Bone marrow aspirate smear: 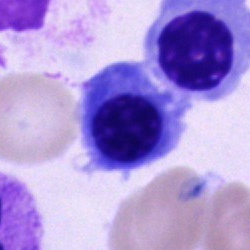 Cell type: nucleated red blood cell.